Field centered on one cell; bone marrow aspirate smear — 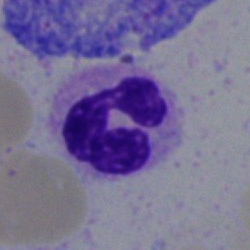 Classification = polymorphonuclear neutrophil.